Peripheral blood film:
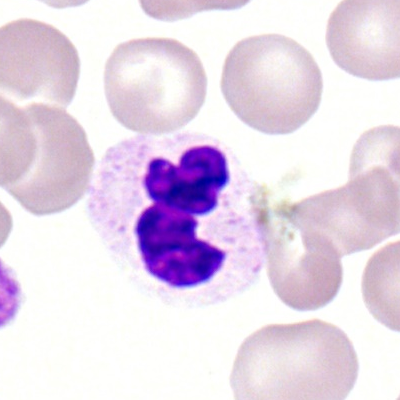
Polymorphonuclear neutrophil.